Bone marrow smear — 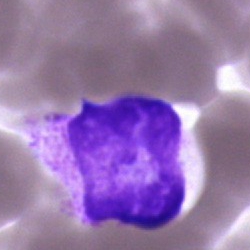{"cell_type": "unidentifiable cell"}